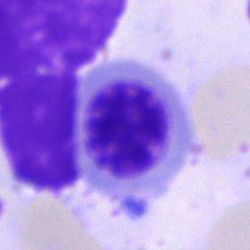 Impression — normoblast.